Bone marrow smear.
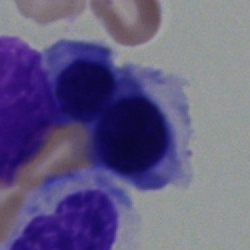 The classification is erythroblast.